Peripheral blood smear · 400 by 400 pixels · M8 digital microscope (Precipoint), 100× oil immersion.
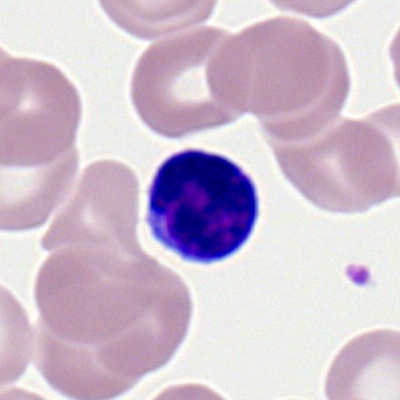
Morphological class = lymphocyte.